Bone marrow aspirate smear:
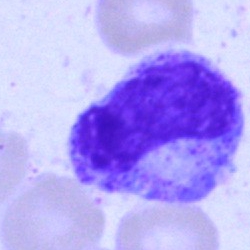
Impression — metamyelocyte.